Bone marrow smear:
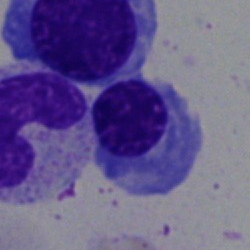Cell = nucleated red cell.